Bone marrow aspirate smear. Field centered on one cell. Image size 250×250 — 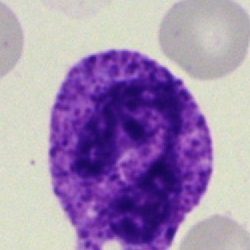
Morphology consistent with a basophilic granulocyte.